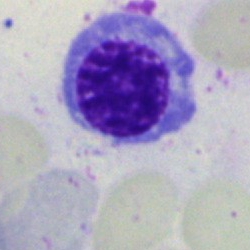A nucleated red cell.